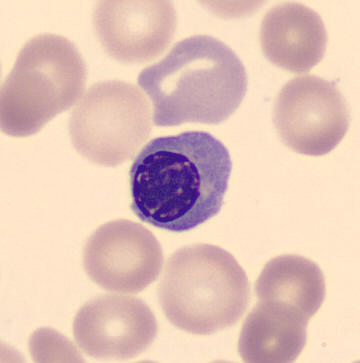Specimen: peripheral blood smear.
Classification: nucleated red cell.
Lineage: erythroid.